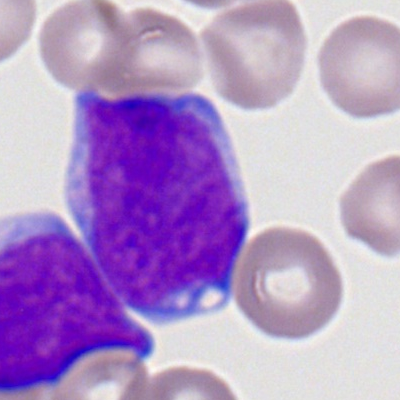 Single-cell crop from a peripheral blood smear: myeloblast.